Bone marrow aspirate smear.
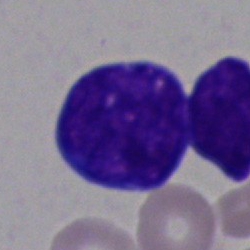 Q: What is the morphological classification of this cell?
A: Blast.